Bone marrow smear: 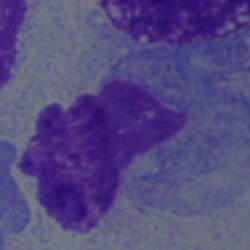Showing a blast.